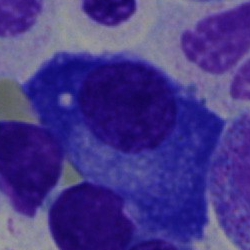
The morphological class is plasmacyte.